Bone marrow smear
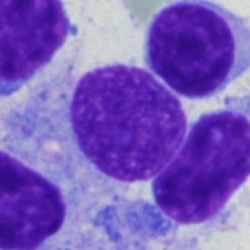 This is an artifact.